May-Grünwald-Giemsa/Pappenheim stain. Bone marrow aspirate smear
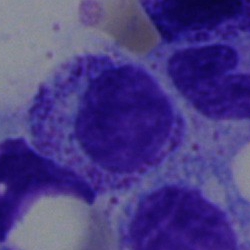 The classification is promyelocyte.